Bone marrow aspirate smear: 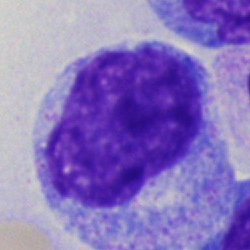

Progranulocyte.